Bone marrow aspirate smear
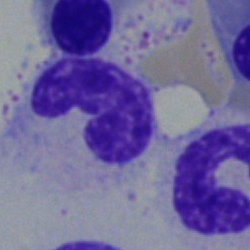 This is a stab cell.